Bone marrow aspirate smear. Brightfield microscopy, 40× oil immersion:
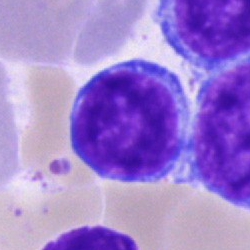 This is a lymphocyte.